Bone marrow smear; 40× oil immersion; May-Grünwald-Giemsa stain
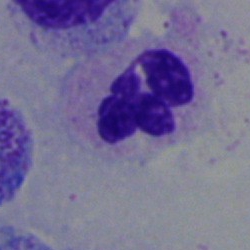The morphological class is neutrophil (segmented).